Bone marrow aspirate smear — 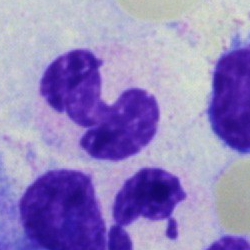

Specimen: bone marrow aspirate smear.
Morphological class: neutrophil (segmented).